Bone marrow aspirate smear.
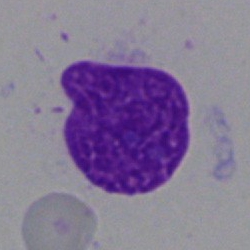

Q: What is shown here?
A: An artefact.